Cell of interest centered in the field. Bone marrow aspirate smear: 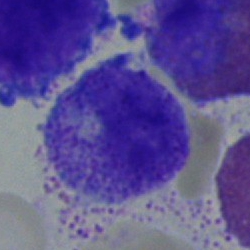
Cell = myelocyte.